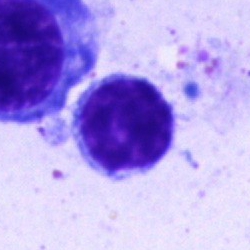Classification = lymphocyte.